Bone marrow smear:
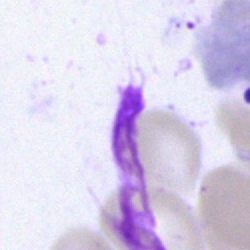 An artifact.